Bone marrow smear
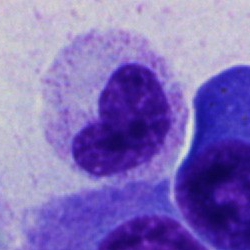Q: Which cell type is shown here?
A: Band neutrophil.